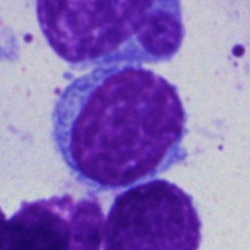

Cell = lymphocyte.